Bone marrow aspirate smear:
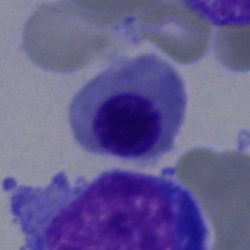{"cell_type": "nucleated red cell"}